Peripheral blood smear
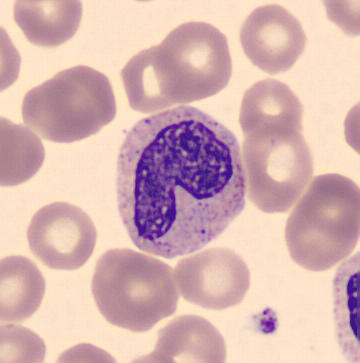Specimen: peripheral blood smear.
Classification: metamyelocyte.